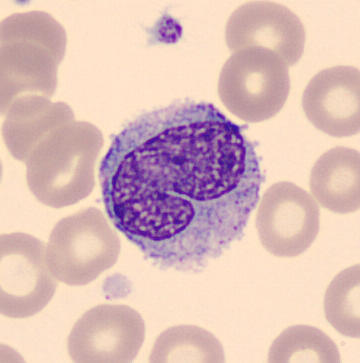
The cell shown is a monocyte.
Image: Peripheral blood smear.